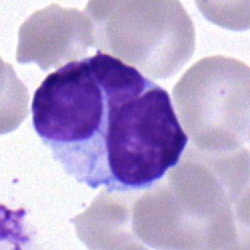Bone marrow smear showing a lymphocyte.